Bone marrow smear:
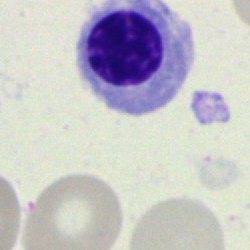

Impression — nucleated red blood cell.